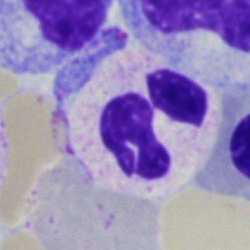

Morphological class: segmented neutrophil.